Bone marrow aspirate smear:
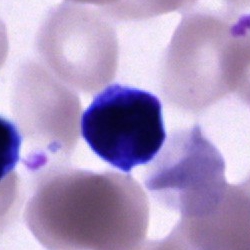 Showing an unidentifiable cell.